Bone marrow smear.
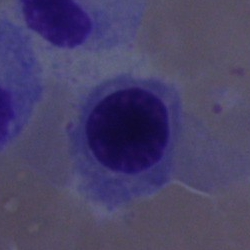 Nucleated red blood cell.